Bone marrow aspirate smear — 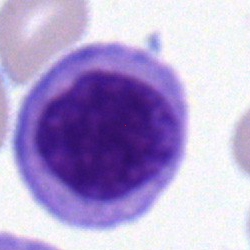

Specimen: bone marrow aspirate smear.
Classification: lymphocyte.